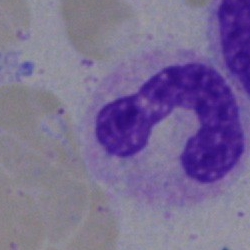Cell — segmented neutrophil.